Brightfield microscopy, 40× oil immersion. Single-cell crop. Bone marrow aspirate smear: 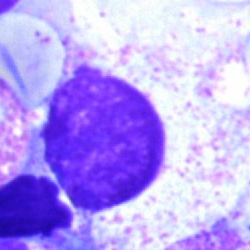
Cell type = artefact.